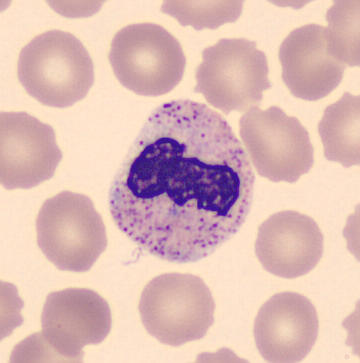Image: Peripheral blood smear. MGG-stained.

Q: What cell is this?
A: Polymorphonuclear neutrophil.